Bone marrow aspirate smear.
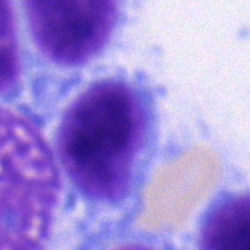{"cell_type": "lymphocyte"}